250×250 px; field centered on one cell; bone marrow aspirate smear.
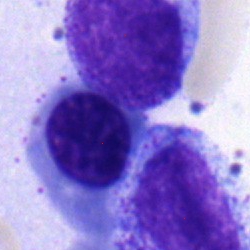

Cell type — myelocyte.